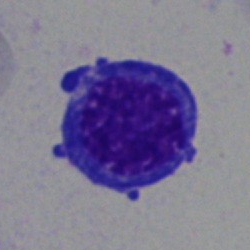
Q: What is shown here?
A: A normoblast.